Bone marrow aspirate smear:
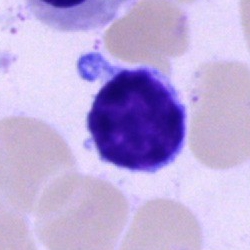
Specimen: bone marrow smear.
Classification: lymphocyte.
Lineage: lymphoid.